Bone marrow aspirate smear; 250×250:
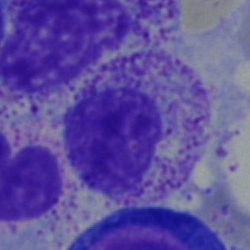 Morphological class = myelocyte.